Bone marrow aspirate smear: 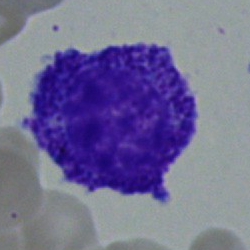A promyelocyte.